Bone marrow smear.
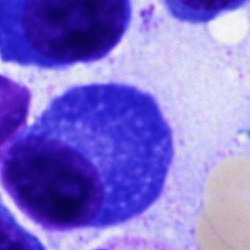The classification is plasma cell.